Peripheral blood smear; 400×400; 100× objective, oil immersion
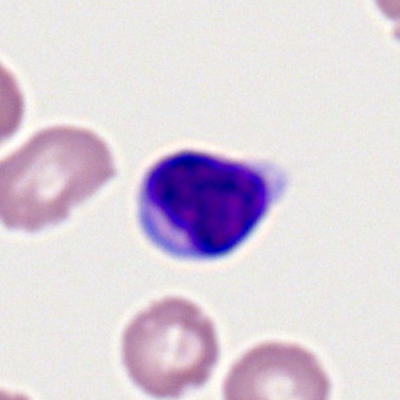
The cell shown is a typical lymphocyte.